Bone marrow aspirate smear: 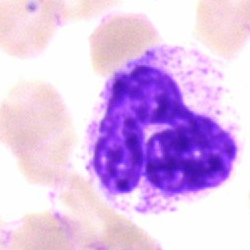 Polymorphonuclear neutrophil.